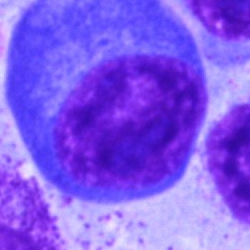

{"cell_type": "plasma cell", "lineage": "lymphoid"}